MGG-stained · bone marrow aspirate smear · 250 by 250 pixels: 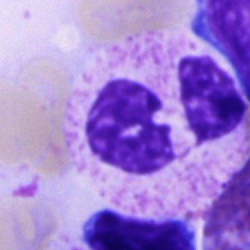

This is a segmented neutrophil.